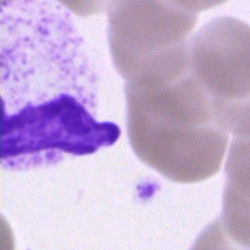

Specimen: bone marrow aspirate smear.
Cell: unidentifiable cell.